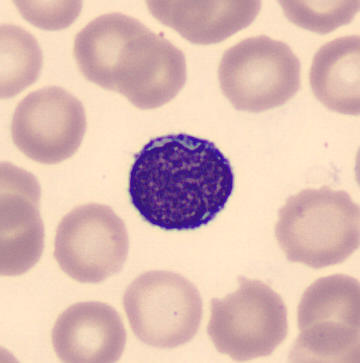

Acquisition: Peripheral blood film. Identified as a lymphocyte.